Single-cell crop · bone marrow aspirate smear:
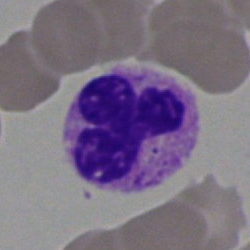 Q: What type of cell is this?
A: Polymorphonuclear neutrophil.